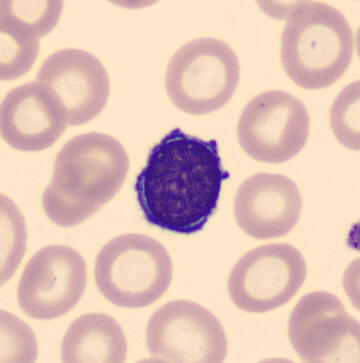 Specimen: peripheral blood film.
Cell type: lymphocyte.
Lineage: lymphoid.